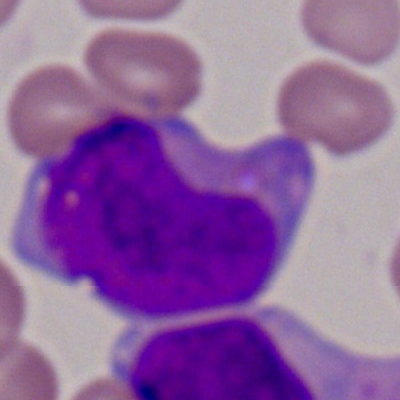A myeloid blast.